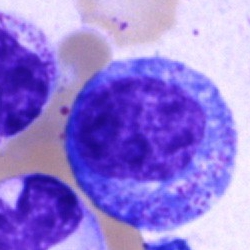

A promyelocyte on a bone marrow smear.